250 by 250 pixels. Bone marrow aspirate smear:
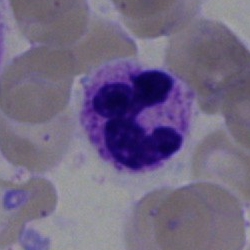 Morphological class: segmented neutrophil.